Bone marrow aspirate smear.
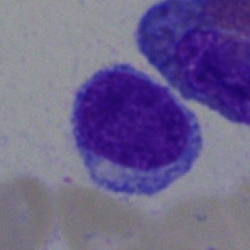A lymphocyte.